Bone marrow aspirate smear · brightfield, 40× oil-immersion objective — 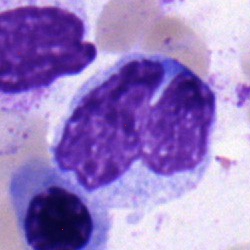
Cell at the center identified as a monocyte.